Bone marrow smear
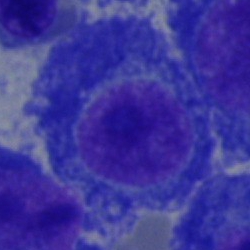

Cell type: plasma cell.